Bone marrow smear. 250×250. Brightfield, 40× oil-immersion objective.
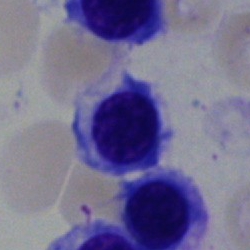 Q: What is shown here?
A: An erythroblast.